40× oil immersion · bone marrow smear:
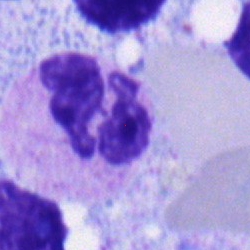Polymorphonuclear neutrophil.